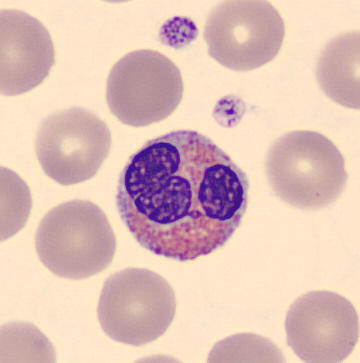Q: Which cell type is shown here?
A: An eosinophil.
Acquisition: Automated cell imaging (CellaVision DM96). Peripheral blood smear.